Bone marrow smear:
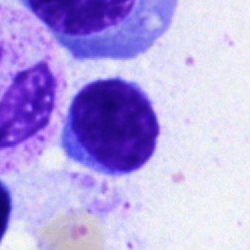 Lymphocyte.